Bone marrow aspirate smear:
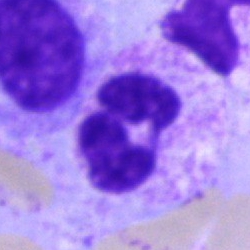

Q: What cell is this?
A: This is a polymorphonuclear neutrophil.